40× objective, oil immersion. Bone marrow aspirate smear: 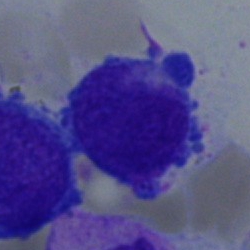 The cell shown is a blast.